Cell of interest centered in the field; bone marrow aspirate smear: 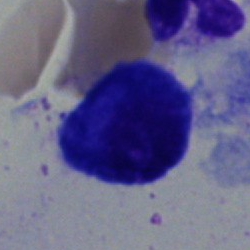

Morphology consistent with a plasma cell.